Peripheral blood smear
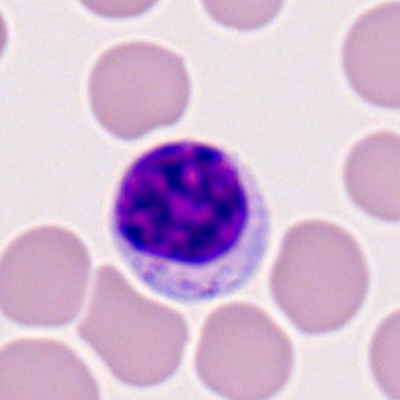
Classification — lymphocyte.